Peripheral blood film · Romanowsky-type stain
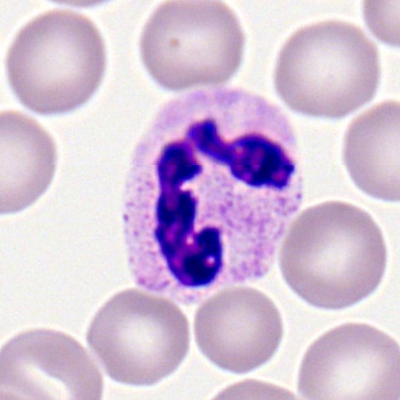
Q: What type of cell is this?
A: Polymorphonuclear neutrophil.